Cell of interest centered in the field. Brightfield microscopy, 40× oil immersion. Bone marrow smear — 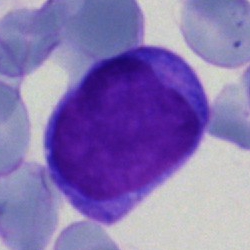

Specimen: bone marrow aspirate smear.
Morphological class: blast cell.